Bone marrow aspirate smear:
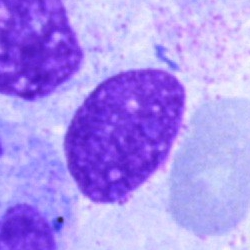Showing an artefact.